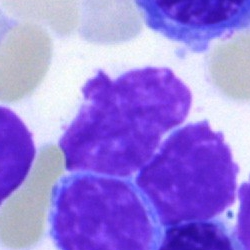Impression — artifact.